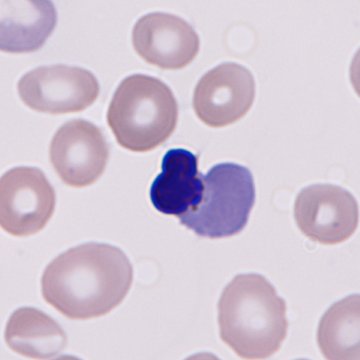 Q: What is shown here?
A: It is a normoblast.
Preparation: Peripheral blood smear · 360×360.